Bone marrow smear · 250×250 · brightfield, 40× oil-immersion objective
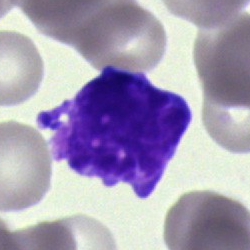 Showing a blast.